Bone marrow smear.
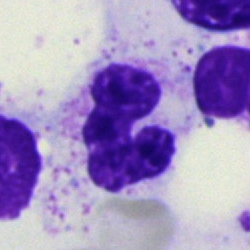 Band-form neutrophil.